Pappenheim-stained; bone marrow aspirate smear — 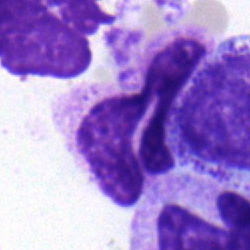 A polymorphonuclear neutrophil.